Image size 250×250; bone marrow smear; field centered on one cell
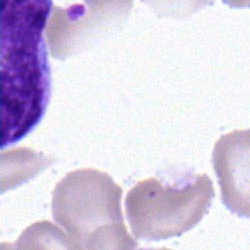The cell shown is a monocyte.